Bone marrow smear: 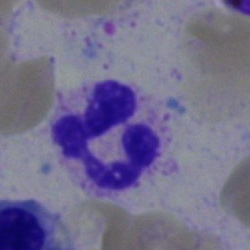
Morphological class: neutrophil (segmented).